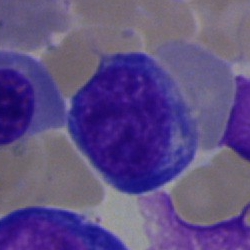{"cell_type": "lymphocyte"}